Bone marrow aspirate smear — 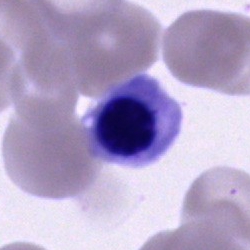
Normoblast.